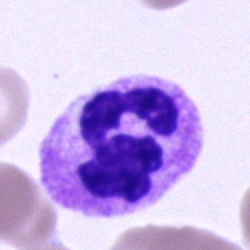 Specimen: bone marrow smear.
Morphological class: segmented neutrophil.